Bone marrow smear; cell of interest centered in the field: 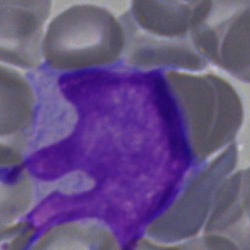

Morphology consistent with a monocyte.